40× objective, oil immersion · 250×250 px · bone marrow smear — 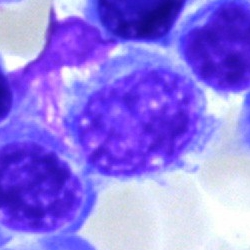

The cell shown is a lymphocyte.